Bone marrow smear.
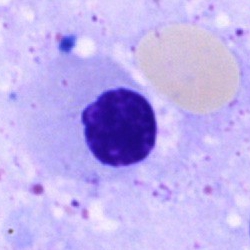
Classification: artifact.